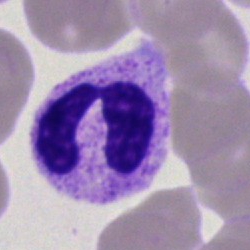 Single-cell crop from a bone marrow smear: neutrophil (segmented).